Bone marrow smear:
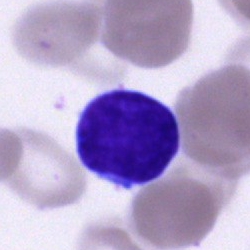

Morphological class — lymphocyte.